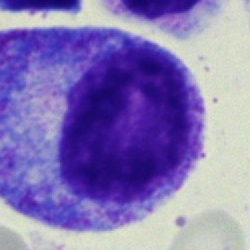

Cell type — promyelocyte.